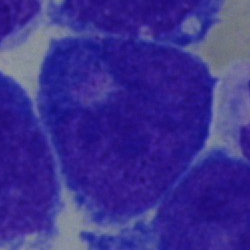

Morphology → blast.